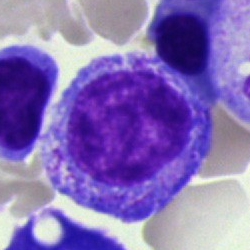 Morphological class = myelocyte.